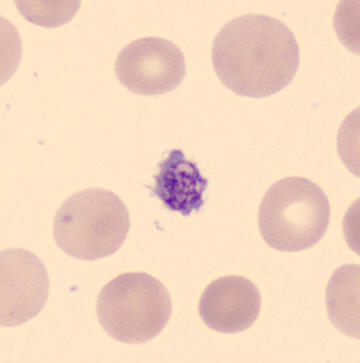 Showing a thrombocyte.